Bone marrow aspirate smear:
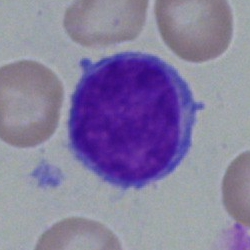Classification — lymphocyte.